Bone marrow smear; May-Grünwald-Giemsa stain
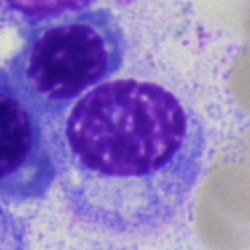
The classification is plasma cell.